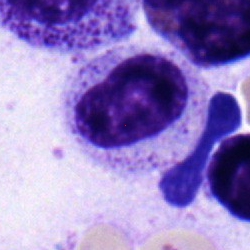
A metamyelocyte.